Brightfield microscopy, 40× oil immersion; cell of interest centered in the field; bone marrow aspirate smear
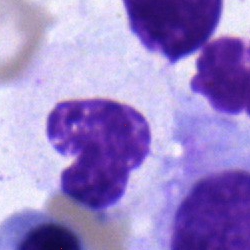
Morphology consistent with a band-form neutrophil.